Peripheral blood smear: 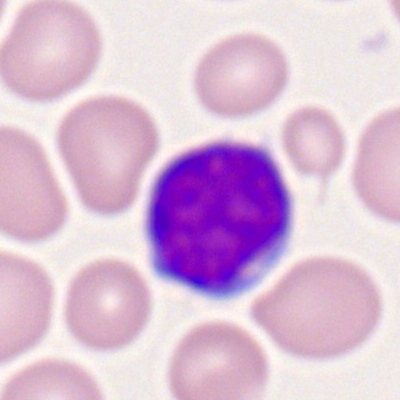

Cell at the center identified as a typical lymphocyte.